May-Grünwald-Giemsa/Pappenheim stain. Bone marrow smear
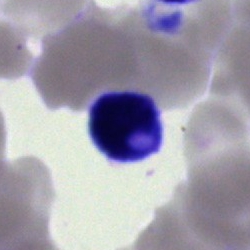Lymphocyte.